Bone marrow smear: 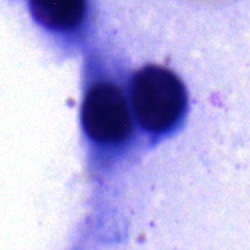

The classification is erythroblast.